Field centered on one cell; May-Grünwald-Giemsa/Pappenheim stain; bone marrow smear:
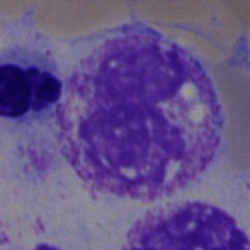
Q: What is shown here?
A: This is an artifact.